250×250 px. Bone marrow smear.
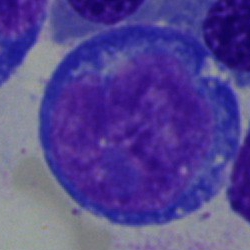 Morphology → proerythroblast.